Romanowsky stain · peripheral blood smear · 100× oil immersion, 14.14 px/µm — 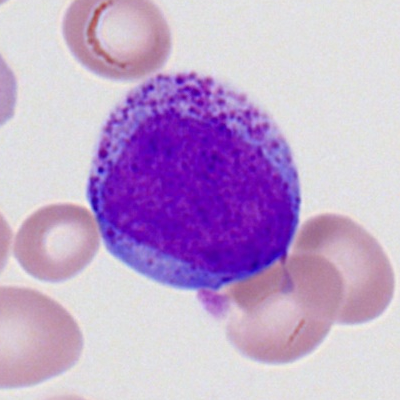 Myeloblast.